Bone marrow aspirate smear. 40× oil immersion
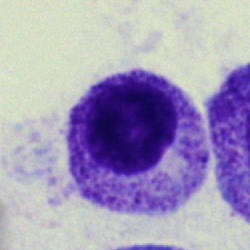
Morphology — myelocyte.